Bone marrow smear; brightfield microscopy, 40× oil immersion:
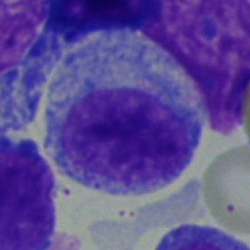Morphology — myelocyte.